Brightfield, 40× oil-immersion objective · bone marrow aspirate smear: 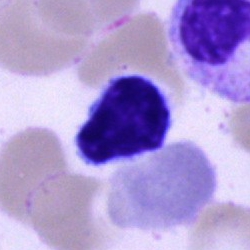 Classification: lymphocyte.